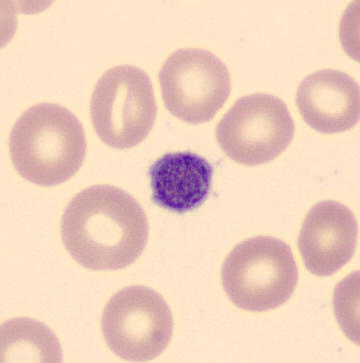Preparation: Peripheral blood smear. Classification: thrombocyte.